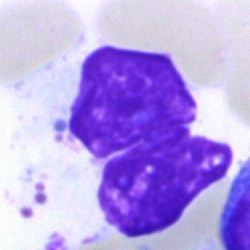 Classification: artifact.